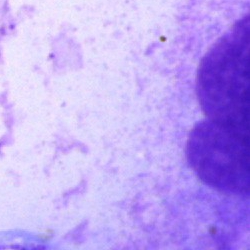Artefact.